MGG-stained; bone marrow smear
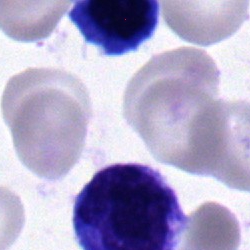Showing an erythroblast.